Bone marrow smear · Pappenheim-stained: 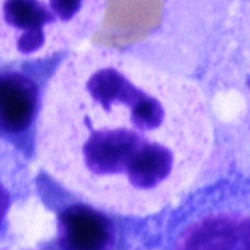 Q: What is shown here?
A: This is a neutrophil (segmented).